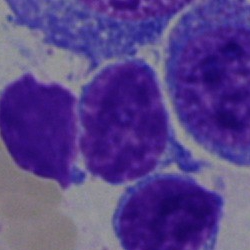 Morphology consistent with a lymphocyte.